Bone marrow aspirate smear
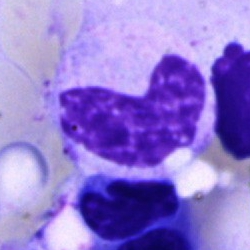
A band-form neutrophil.